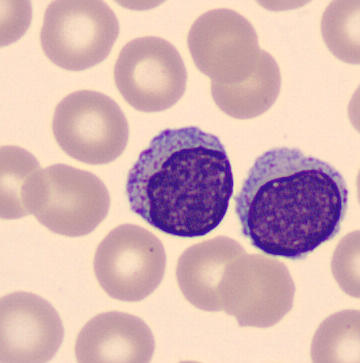

Showing a lymphocyte.

Peripheral blood smear. Cell of interest centered in the field.